Bone marrow smear
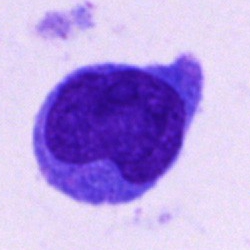
A blast.